Bone marrow smear: 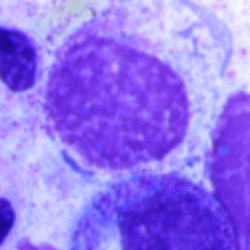 The cell shown is an artifact.